Bone marrow smear. Pappenheim-stained: 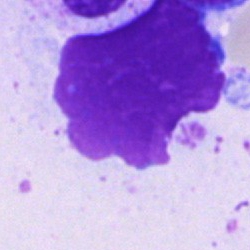

Cell type = artifact.